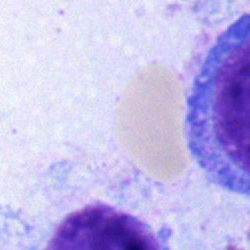 Q: Which cell type is shown here?
A: This is a proerythroblast.